Bone marrow smear
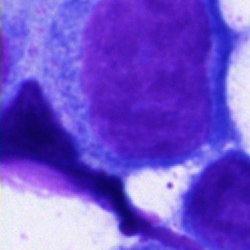

Cell: blast.